Bone marrow aspirate smear · single-cell crop
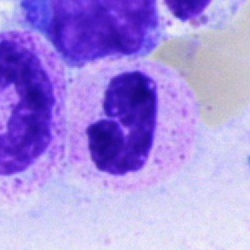 Cell at the center identified as a neutrophil (segmented).